Bone marrow aspirate smear.
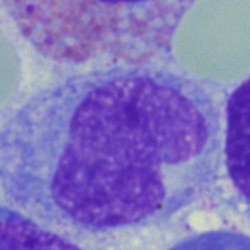

Q: What is shown here?
A: It is a monocyte.